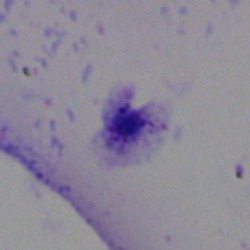
Cell at the center identified as an artefact.